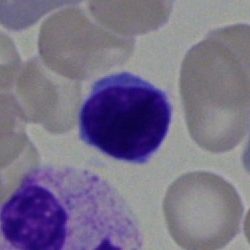 {"cell_type": "lymphocyte"}